Bone marrow smear: 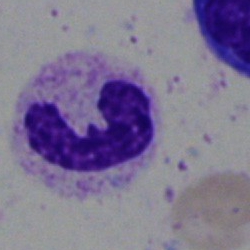 Q: What is shown here?
A: A segmented neutrophil.